Bone marrow aspirate smear · 40× oil immersion
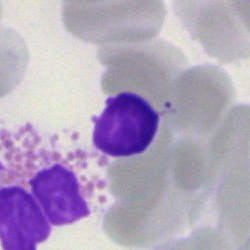 Q: Which cell type is shown here?
A: Eosinophilic granulocyte.